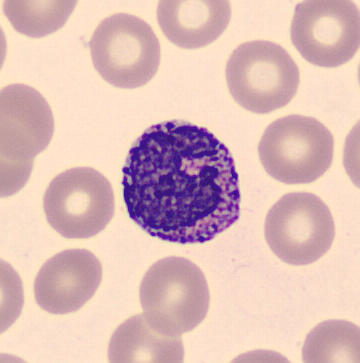Impression — basophil.